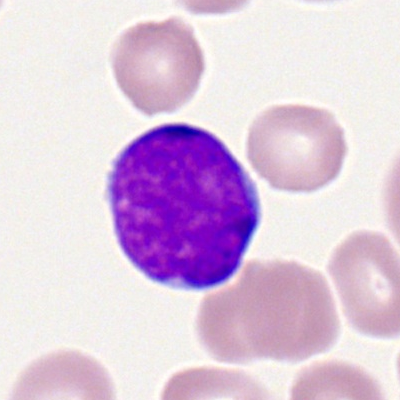
Q: Which cell type is shown here?
A: It is a myeloblast.